Peripheral blood film — 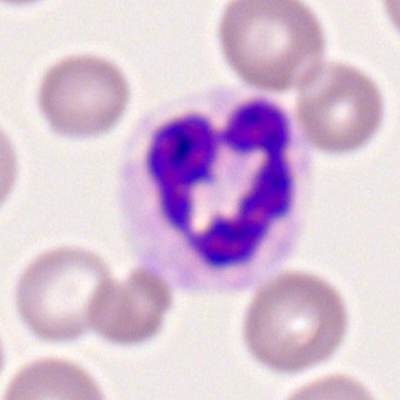
Morphology consistent with a neutrophil (segmented).